Bone marrow aspirate smear · brightfield, 40× oil-immersion objective.
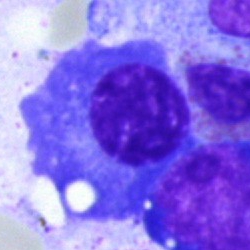Q: What type of cell is this?
A: This is a plasmacyte.